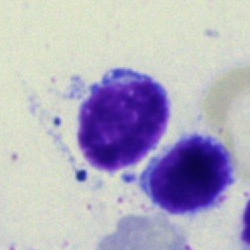Impression — lymphocyte.